Bone marrow smear
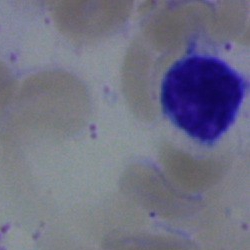
Morphology → lymphocyte.